250×250 · bone marrow aspirate smear.
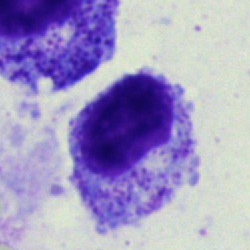

{"cell_type": "metamyelocyte", "lineage": "myeloid"}